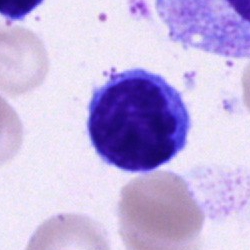 Q: Which cell type is shown here?
A: A lymphocyte.